Bone marrow aspirate smear
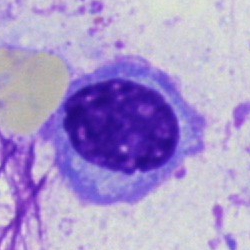
Morphology → plasmacyte.